Peripheral blood film: 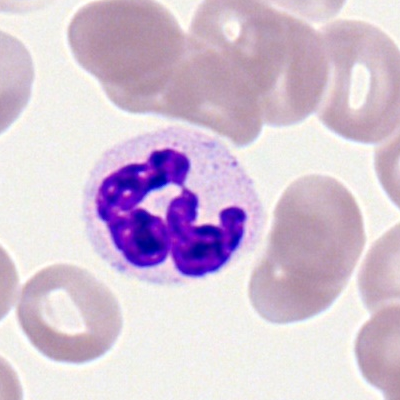Cell at the center identified as a neutrophil (segmented).